Single-cell crop. Bone marrow smear. Brightfield microscopy, 40× oil immersion
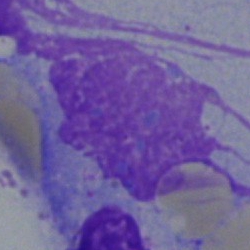 {"cell_type": "artifact"}